Bone marrow smear
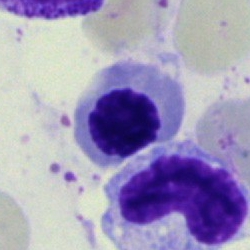An erythroblast.